Bone marrow smear — 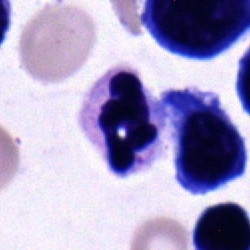Specimen: bone marrow aspirate smear.
Classification: polymorphonuclear neutrophil.
Lineage: myeloid.